Bone marrow aspirate smear:
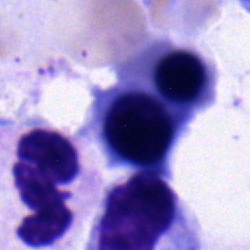Q: What type of cell is this?
A: Erythroblast.